Bone marrow smear — 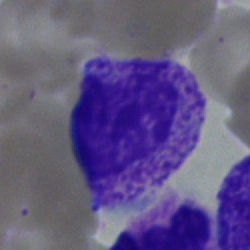
{"cell_type": "myelocyte"}